Brightfield microscopy, 40× oil immersion · bone marrow smear · MGG-stained:
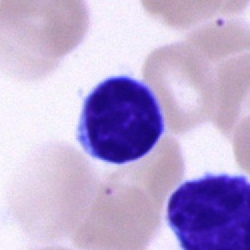Showing a lymphocyte.